Bone marrow aspirate smear. Pappenheim-stained:
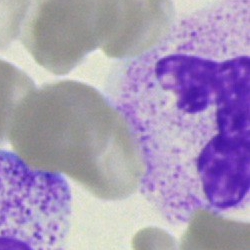 A neutrophil (segmented).